MGG-stained · bone marrow smear — 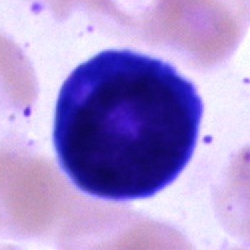
Morphology → proerythroblast.